Bone marrow smear.
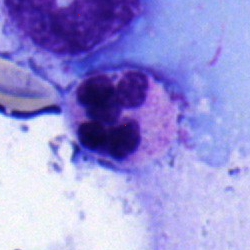The classification is neutrophil (segmented).